Bone marrow smear: 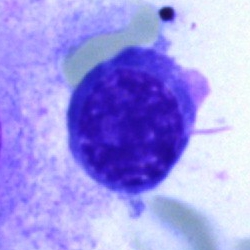

A normoblast.